40× objective, oil immersion; bone marrow aspirate smear; Pappenheim-stained — 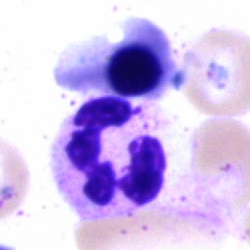 Cell — segmented neutrophil.